Bone marrow smear
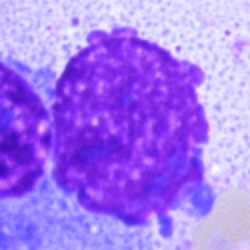
Impression → artifact.